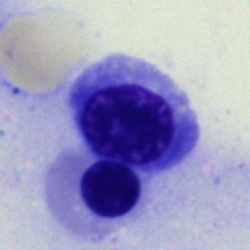
Nucleated red cell.